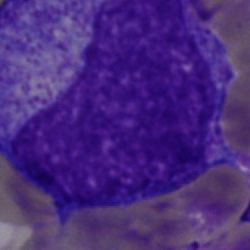Cell: promyelocyte.